Bone marrow aspirate smear; Pappenheim-stained
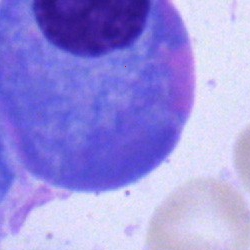Cell type — plasma cell.